Bone marrow aspirate smear · brightfield, 40× oil-immersion objective.
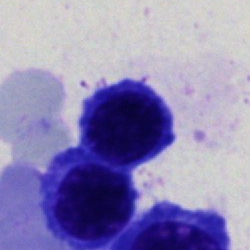

The classification is normoblast.